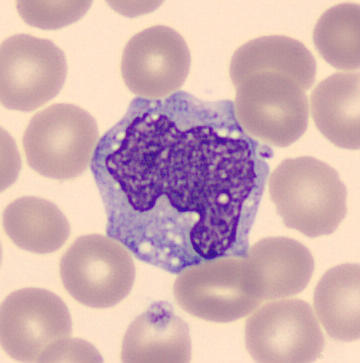
Showing a monocyte.